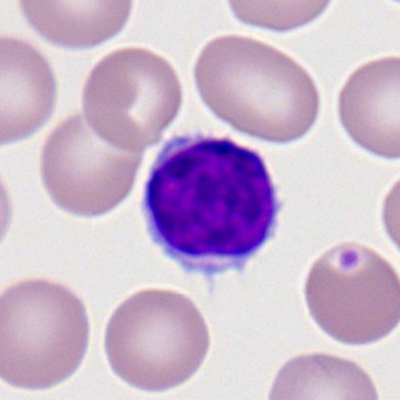 Q: What is shown here?
A: A lymphocyte.